Pappenheim-stained; bone marrow smear — 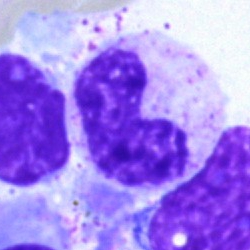 Morphology → neutrophil (band).